Bone marrow smear
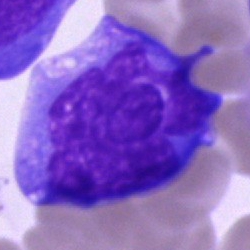 Q: What is shown here?
A: A monocyte.